Bone marrow smear: 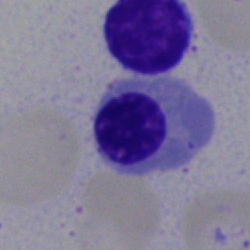Q: What type of cell is this?
A: It is a nucleated red cell.